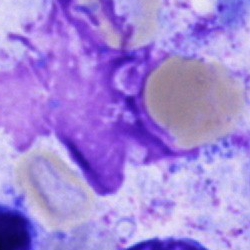 Cell at the center identified as an artefact.